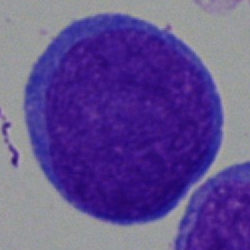 Morphological class = blast cell.